Bone marrow aspirate smear · cropped around one cell · 40× objective, oil immersion: 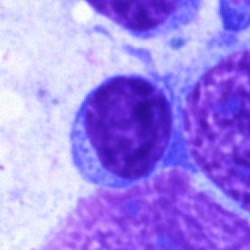
Specimen: bone marrow aspirate smear.
Cell type: lymphocyte.